Bone marrow aspirate smear.
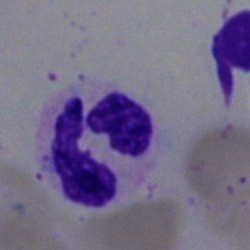 Specimen: bone marrow smear.
Cell: neutrophil (segmented).
Lineage: myeloid.